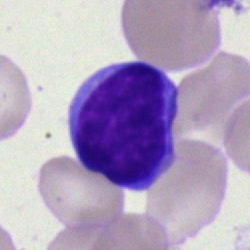
Specimen: bone marrow smear.
Morphological class: lymphocyte.